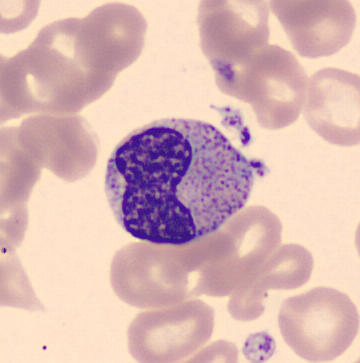
Acquisition: Field centered on one cell. CellaVision DM96. Peripheral blood film.

Q: What cell is this?
A: This is a metamyelocyte.